250×250; single-cell crop; bone marrow smear
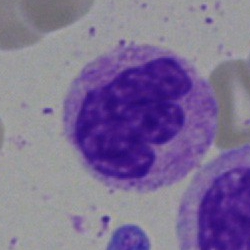 Segmented neutrophil.